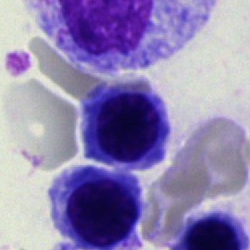 Showing a normoblast.